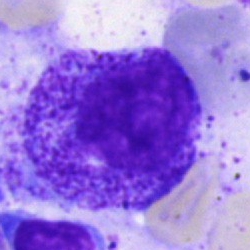

Cell: progranulocyte.